Bone marrow aspirate smear:
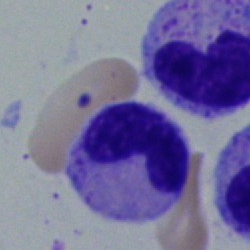A neutrophil (band).